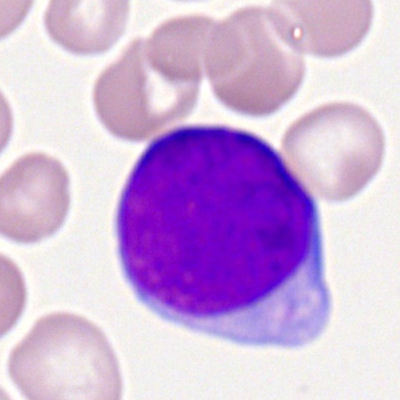
Morphology consistent with a myeloid blast.